Bone marrow smear:
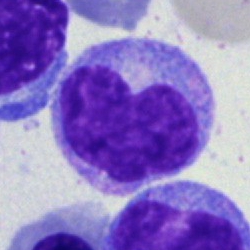 Specimen: bone marrow smear.
Cell: metamyelocyte.
Lineage: myeloid.